Bone marrow aspirate smear. Image size 250×250: 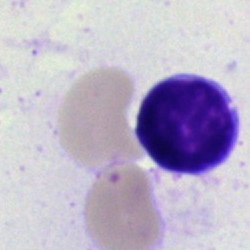Morphology — lymphocyte.